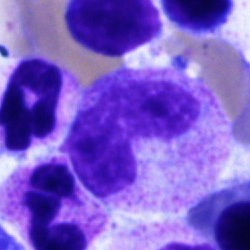

Impression → band-form neutrophil.